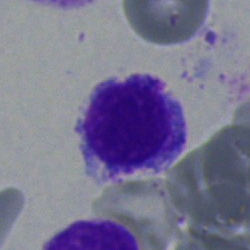
{"cell_type": "lymphocyte", "lineage": "lymphoid"}